Bone marrow smear.
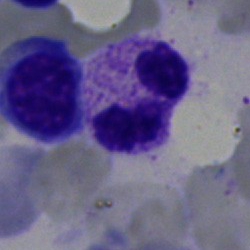
{"cell_type": "neutrophil (segmented)"}